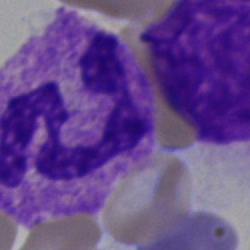

Q: What is shown here?
A: It is a neutrophil (segmented).